Bone marrow smear · 40× oil immersion — 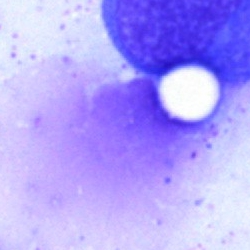
Morphology — artifact.